Bone marrow aspirate smear; May-Grünwald-Giemsa stain
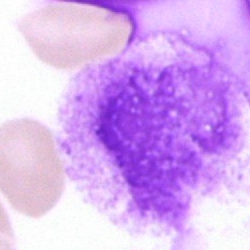Impression — artifact.